Bone marrow smear
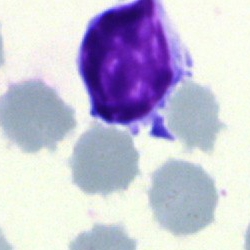Morphology consistent with a lymphocyte.